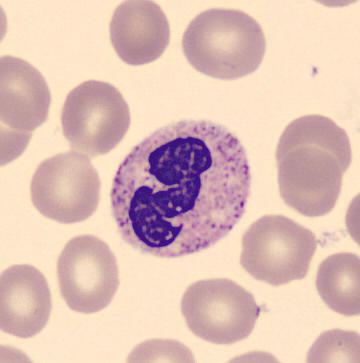

MGG stain · 360×363 px · peripheral blood film.

Showing a polymorphonuclear neutrophil.